Bone marrow smear; 250×250:
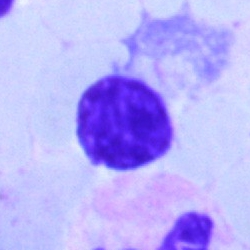

Cell at the center identified as a lymphocyte.